250×250 px · bone marrow aspirate smear · 40× objective, oil immersion
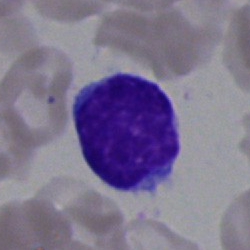This is a lymphocyte.